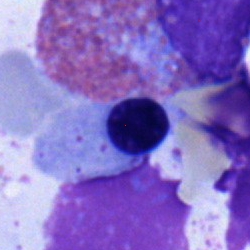 Morphology — nucleated red cell.